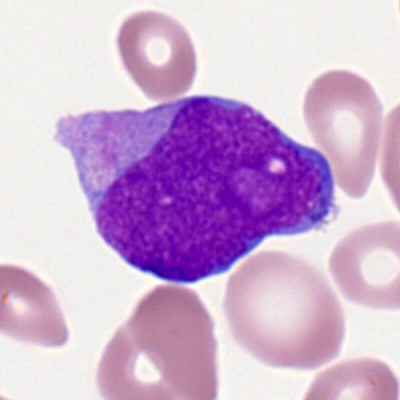

Q: What cell is this?
A: Myeloid blast.